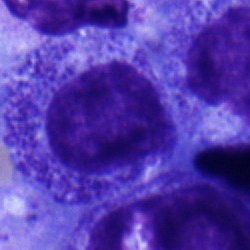Q: What is the morphological classification of this cell?
A: Progranulocyte.